Bone marrow aspirate smear · 250×250 px: 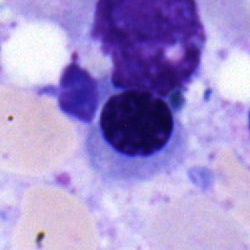

The cell shown is a normoblast.